Bone marrow smear — 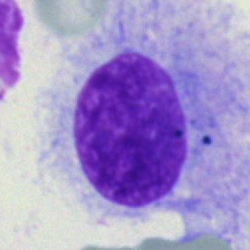 Specimen: bone marrow aspirate smear.
Cell type: artefact.